100× oil immersion; peripheral blood film; single-cell crop:
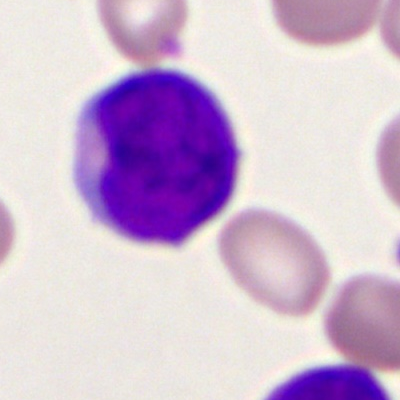
Specimen: peripheral blood film.
Cell: myeloblast.